Peripheral blood smear
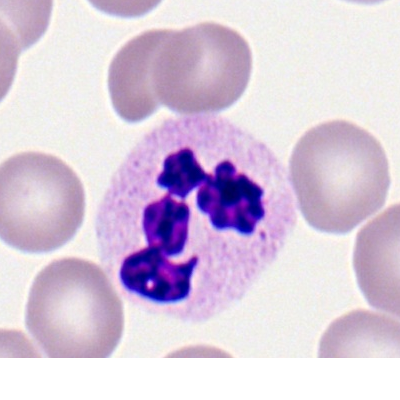 Q: What type of cell is this?
A: It is a polymorphonuclear neutrophil.